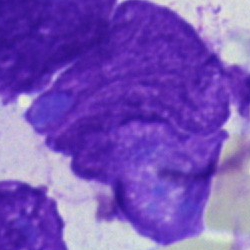 Morphology consistent with an artifact.